Bone marrow aspirate smear · 250×250 · May-Grünwald-Giemsa/Pappenheim stain:
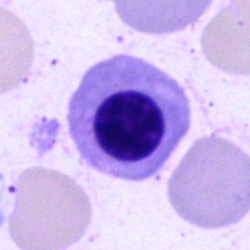 Q: What is shown here?
A: A nucleated red cell.